Cell of interest centered in the field. Bone marrow smear
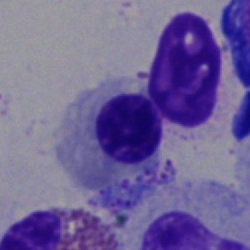Morphology → erythroblast.